Bone marrow smear:
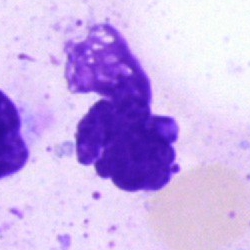
An artifact.